Bone marrow aspirate smear — 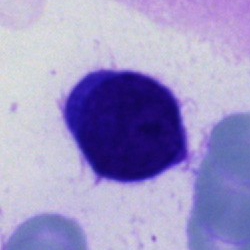

The cell type is unidentifiable cell.